Peripheral blood smear; 100× objective, oil immersion — 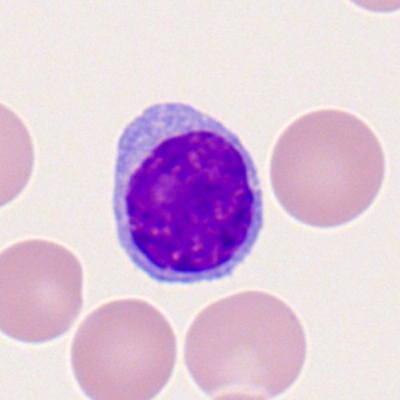Morphology consistent with a lymphocyte.